Peripheral blood film: 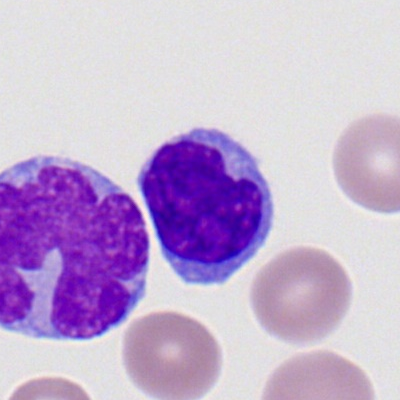 This is a typical lymphocyte.